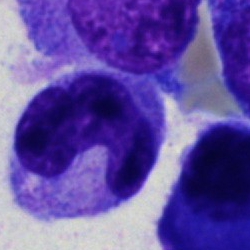

Cell: monocyte.